40× oil immersion. May-Grünwald-Giemsa stain. Bone marrow smear: 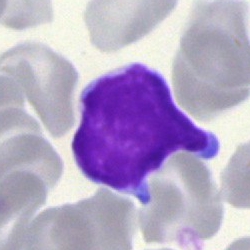 Q: What type of cell is this?
A: This is a lymphocyte.